Brightfield microscopy, 40× oil immersion; cropped around one cell; bone marrow aspirate smear: 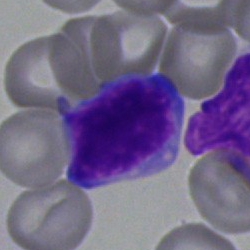

Q: What cell is this?
A: This is a lymphocyte.